Brightfield microscopy, 40× oil immersion. Field centered on one cell. Bone marrow aspirate smear
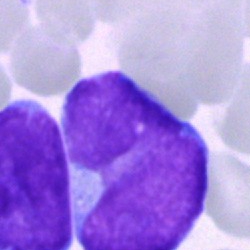 The cell shown is a blast.